Bone marrow smear.
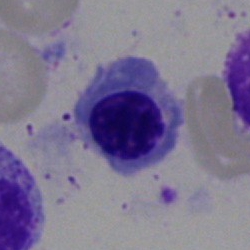
{"cell_type": "normoblast", "lineage": "erythroid"}